MGG-stained; bone marrow smear; 40× objective, oil immersion:
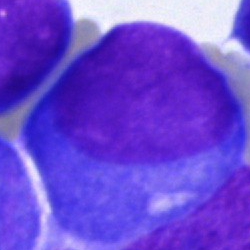Q: Which cell type is shown here?
A: A blast cell.